Bone marrow aspirate smear · Pappenheim-stained.
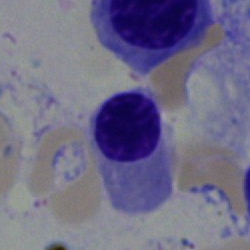
This is an erythroblast.